Peripheral blood smear:
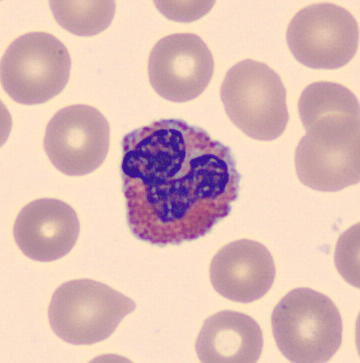
Showing an eosinophilic granulocyte.